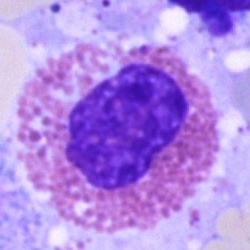
An eosinophilic granulocyte on a bone marrow smear.